Bone marrow smear; Pappenheim-stained: 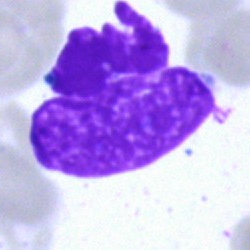

Specimen: bone marrow smear.
Cell: artifact.